Bone marrow smear — 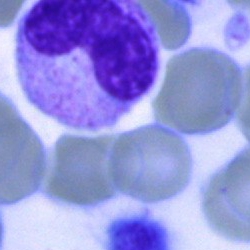

A stab cell.